Bone marrow aspirate smear
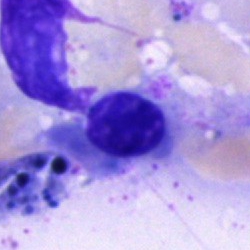 Normoblast.